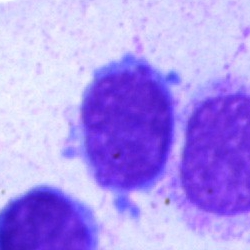The classification is lymphocyte.